Bone marrow aspirate smear
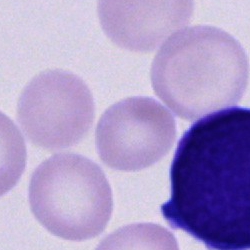 Classification = unidentifiable cell.